Bone marrow aspirate smear
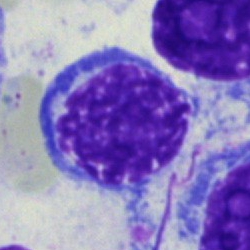

Cell type = nucleated red cell.